Bone marrow smear
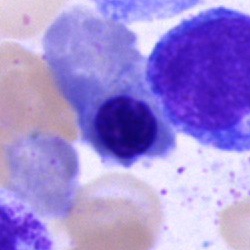 This is an erythroblast.